MGG-stained. Peripheral blood film. CellaVision DM96 digital cell image — 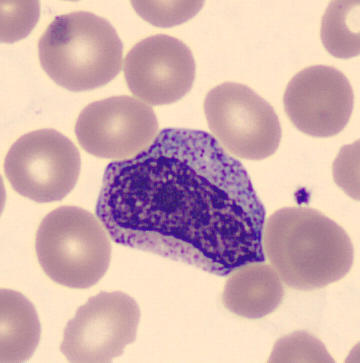
The cell is metamyelocyte.